Bone marrow smear. Brightfield, 40× oil-immersion objective — 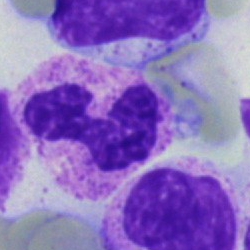
Polymorphonuclear neutrophil.